Bone marrow aspirate smear:
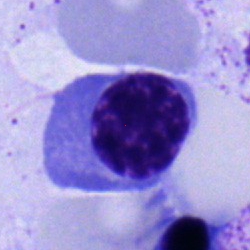Showing an erythroblast.